Bone marrow aspirate smear:
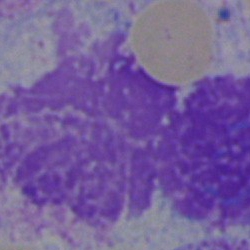

An artifact.